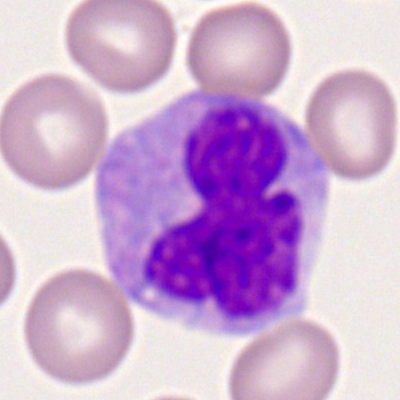 A monocyte.